Peripheral blood smear; cell of interest centered in the field; Romanowsky-type stain:
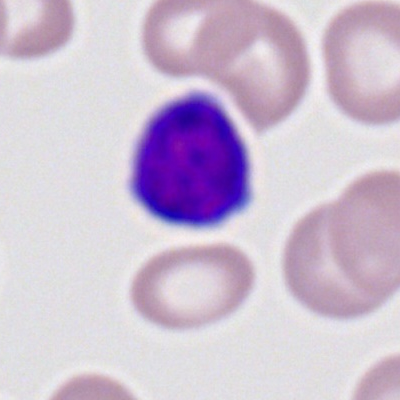Q: Which cell type is shown here?
A: It is a typical lymphocyte.